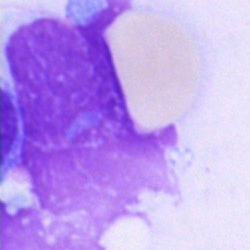
Specimen: bone marrow smear.
Cell type: artifact.